Bone marrow aspirate smear — 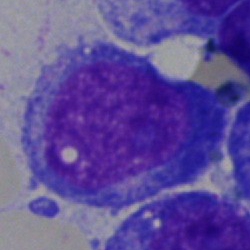

A blast.